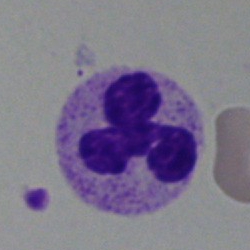
Cell type = polymorphonuclear neutrophil.